Bone marrow aspirate smear. Pappenheim-stained.
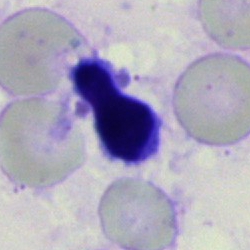The cell shown is an artefact.